Bone marrow aspirate smear; 250 by 250 pixels
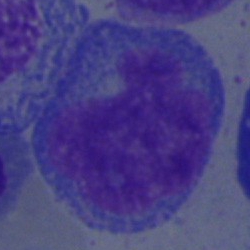This is a blast cell.